Bone marrow smear: 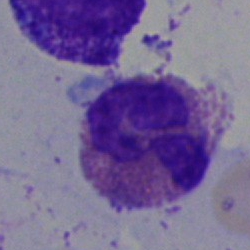
Morphological class = eosinophilic granulocyte.